Bone marrow smear
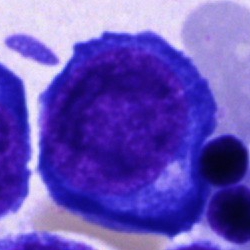 This is a pronormoblast.